Bone marrow aspirate smear.
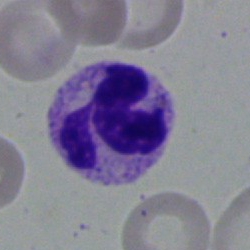

Specimen: bone marrow aspirate smear.
Cell type: polymorphonuclear neutrophil.